Bone marrow smear — 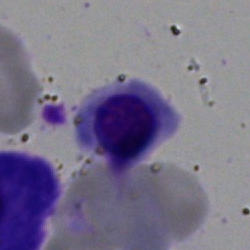Q: What cell is this?
A: It is a nucleated red cell.